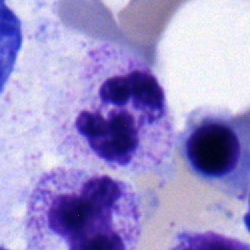
This is a polymorphonuclear neutrophil.